Bone marrow smear:
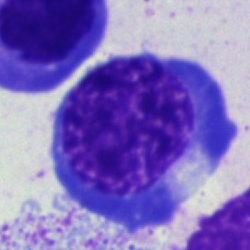
Nucleated red cell.